Brightfield, 40× oil-immersion objective · bone marrow smear · 250×250:
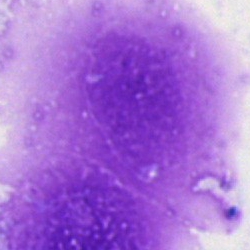
Morphological class — artefact.